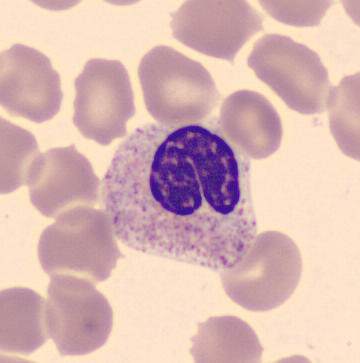

Showing a band neutrophil.